40× objective, oil immersion · bone marrow aspirate smear · cell of interest centered in the field
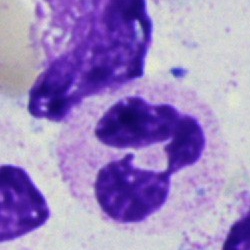

Specimen: bone marrow aspirate smear.
Cell type: segmented neutrophil.
Lineage: myeloid.